Peripheral blood film.
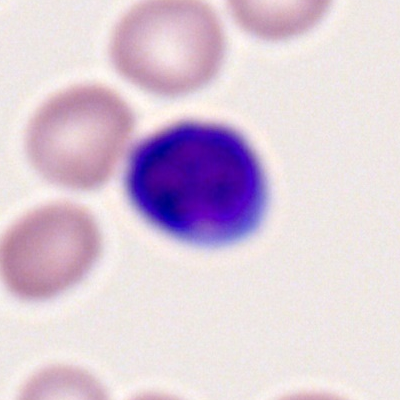 Classification — lymphocyte.